Single-cell crop. Bone marrow aspirate smear. 250×250 px — 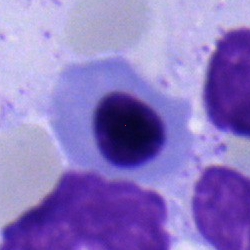
Q: What cell is this?
A: A nucleated red blood cell.